Bone marrow smear. Brightfield, 40× oil-immersion objective: 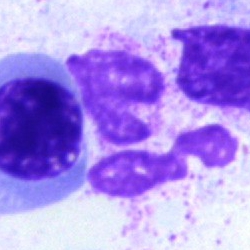 Q: What is shown here?
A: This is an artefact.